Bone marrow aspirate smear. Single-cell crop:
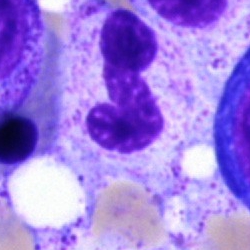
Cell type = polymorphonuclear neutrophil.